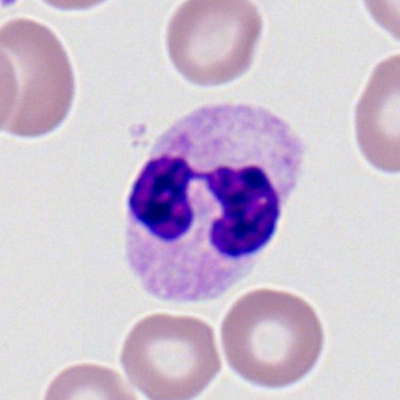
Cell type = segmented neutrophil.